Bone marrow smear
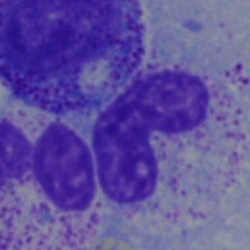 Band neutrophil.